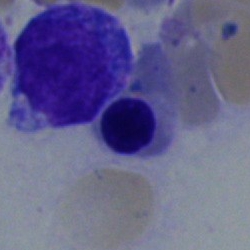Cell — nucleated red cell.